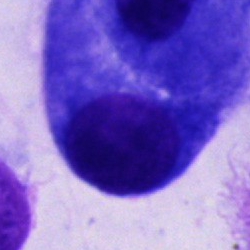 Q: What is the morphological classification of this cell?
A: Other cell type.